Bone marrow smear: 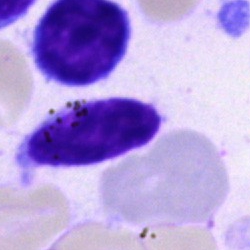 Q: Which cell type is shown here?
A: This is a lymphocyte.